Brightfield microscopy, 40× oil immersion. Bone marrow aspirate smear.
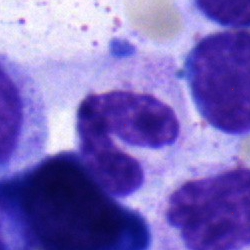

Morphology consistent with a neutrophil (band).